Bone marrow aspirate smear:
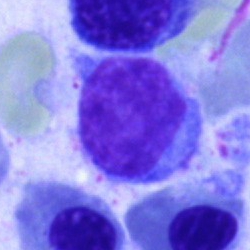
Cell type — lymphocyte.